Bone marrow smear; brightfield, 40× oil-immersion objective:
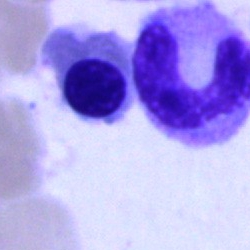Specimen: bone marrow smear.
Morphological class: nucleated red blood cell.